Bone marrow smear: 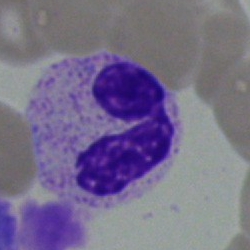 The cell type is neutrophil (segmented).